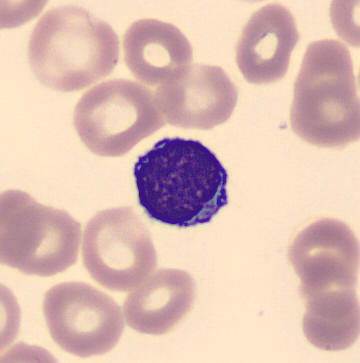 Q: What is the morphological classification of this cell?
A: A lymphocyte.